Bone marrow smear; May-Grünwald-Giemsa/Pappenheim stain.
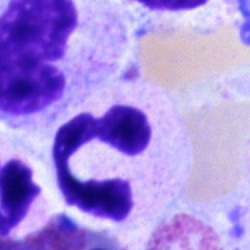

Q: What type of cell is this?
A: This is a polymorphonuclear neutrophil.